Bone marrow aspirate smear
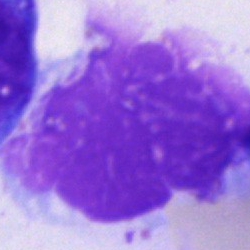 {"cell_type": "artifact"}